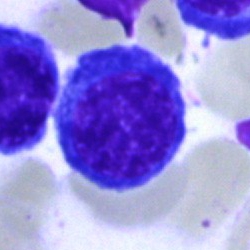Cell at the center identified as an erythroblast.